250×250 px. Bone marrow aspirate smear — 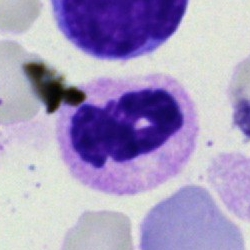Impression — polymorphonuclear neutrophil.